M8 digital microscope (Precipoint), 100× oil immersion. Cropped around one cell. Peripheral blood smear:
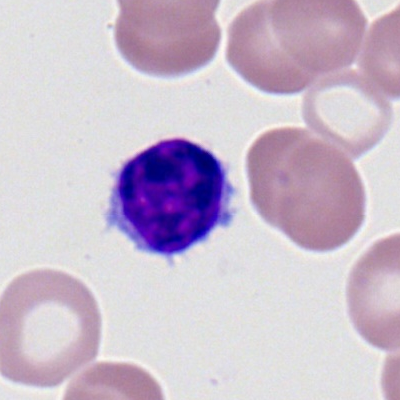 The cell is lymphocyte.